Bone marrow smear
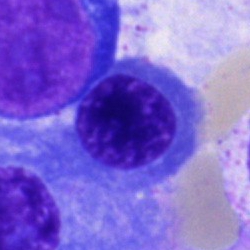Specimen: bone marrow smear.
Cell type: normoblast.
Lineage: erythroid.